Bone marrow smear — 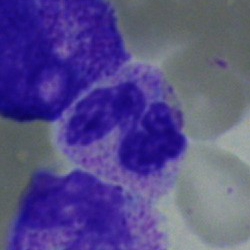

Impression — segmented neutrophil.